Single-cell crop; bone marrow smear: 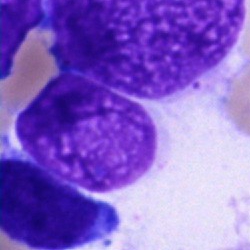

Specimen: bone marrow smear.
Cell type: artifact.